Bone marrow aspirate smear; cell of interest centered in the field — 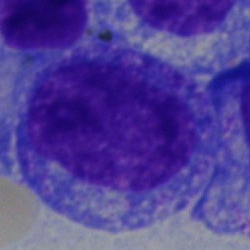 Morphology consistent with a progranulocyte.